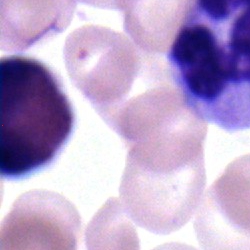 Q: What type of cell is this?
A: Eosinophil.